250×250 px · 40× objective, oil immersion · bone marrow smear.
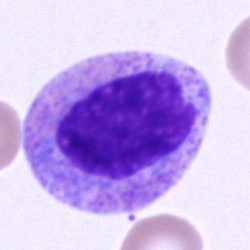 Q: What cell is this?
A: Myelocyte.